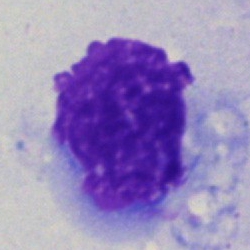

Morphology consistent with an artifact.